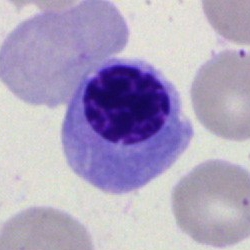 Bone marrow smear showing a normoblast.